Bone marrow aspirate smear:
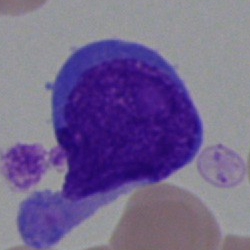

This is a blast cell.